Cropped around one cell; bone marrow smear
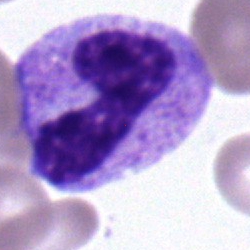

Specimen: bone marrow aspirate smear.
Classification: band neutrophil.
Lineage: myeloid.